250×250 · 40× objective, oil immersion · bone marrow smear:
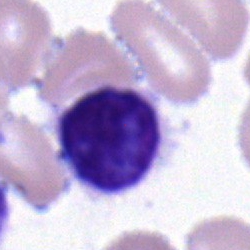 The cell shown is a lymphocyte.